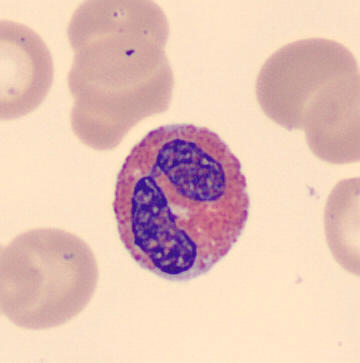
Classification — eosinophilic granulocyte.